Bone marrow smear; MGG-stained:
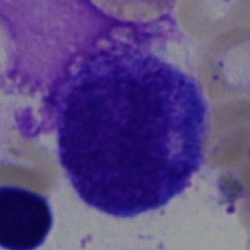
Cell at the center identified as a progranulocyte.